Brightfield, 40× oil-immersion objective; May-Grünwald-Giemsa/Pappenheim stain; bone marrow aspirate smear.
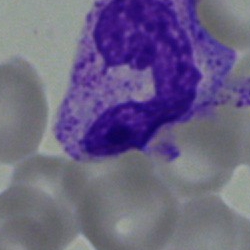Showing a stab cell.